Peripheral blood film:
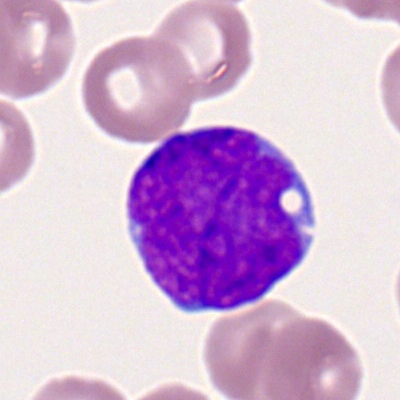
Cell type — myeloblast.